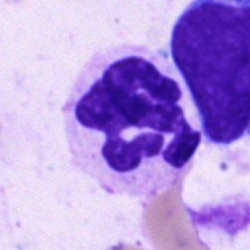

Morphological class: neutrophil (segmented).